Bone marrow smear: 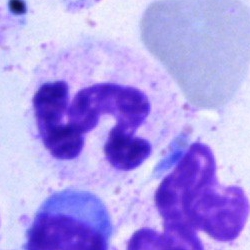
Q: What cell is this?
A: Segmented neutrophil.